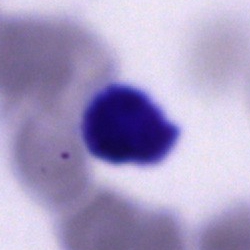
Q: What is shown here?
A: It is a lymphocyte.